Bone marrow aspirate smear.
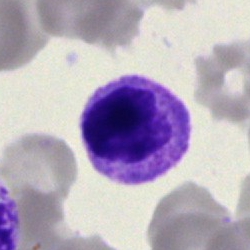
Showing a myelocyte.